Peripheral blood smear.
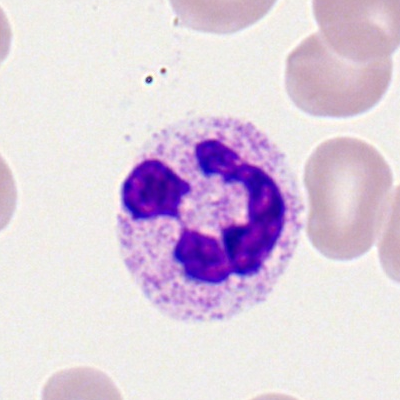

Cell at the center identified as a neutrophil (segmented).